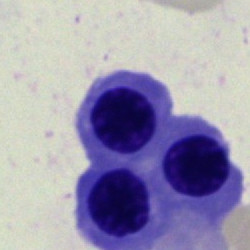

Cell: nucleated red cell.